Bone marrow aspirate smear.
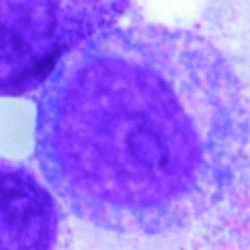This is a progranulocyte.